250×250; bone marrow smear.
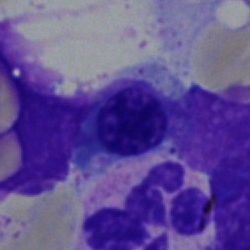Showing an erythroblast.